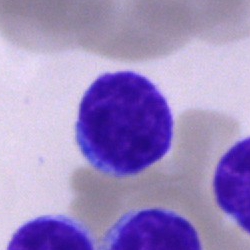Impression — lymphocyte.